Bone marrow aspirate smear.
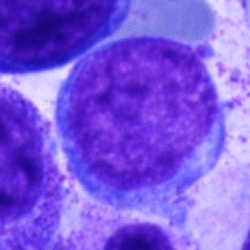 The cell type is blast.